Bone marrow aspirate smear
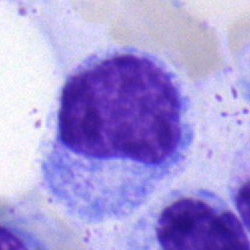

Q: Which cell type is shown here?
A: It is a myelocyte.